Bone marrow aspirate smear — 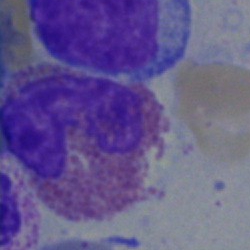Q: What type of cell is this?
A: An eosinophil.